Bone marrow smear — 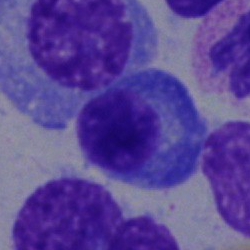
Cell: plasma cell.